Bone marrow aspirate smear; image size 250×250:
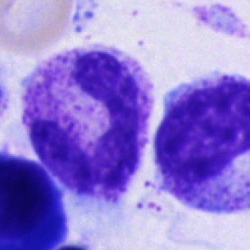

Specimen: bone marrow aspirate smear.
Morphological class: polymorphonuclear neutrophil.
Lineage: myeloid.